Bone marrow aspirate smear:
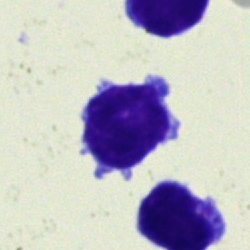 Cell = lymphocyte.